Bone marrow smear.
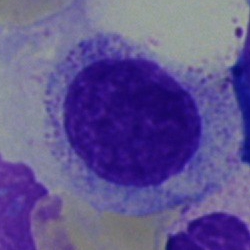Morphology → myelocyte.